May-Grünwald-Giemsa stain; bone marrow smear; 40× objective, oil immersion
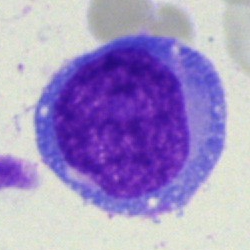 Specimen: bone marrow aspirate smear.
Morphological class: blast.